Bone marrow smear:
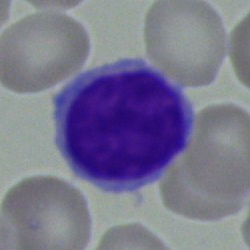
Morphology consistent with a lymphocyte.